Bone marrow aspirate smear; Pappenheim-stained: 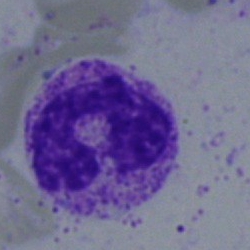

Q: What is the morphological classification of this cell?
A: A neutrophil (segmented).